Bone marrow smear.
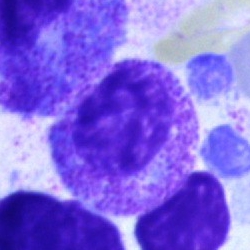

Cell type = myelocyte.